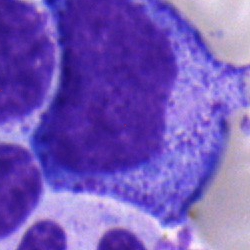

Cell type — progranulocyte.